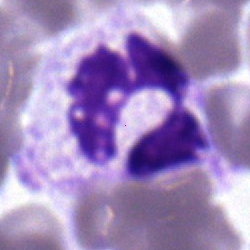 Bone marrow aspirate smear, cell at the center — segmented neutrophil.